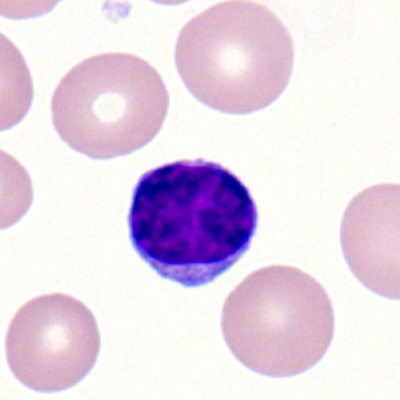

Q: Which cell type is shown here?
A: It is a lymphocyte.